Bone marrow smear — 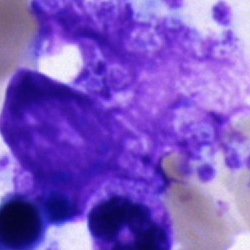Q: What is shown here?
A: It is an artifact.